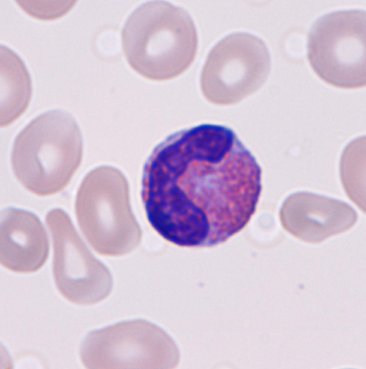 Peripheral blood smear showing an eosinophil.